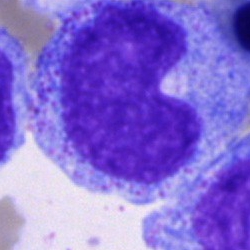

The cell shown is a progranulocyte.